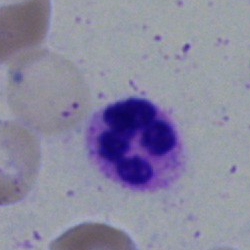 {"cell_type": "neutrophil (segmented)"}